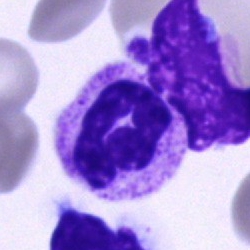Classification: segmented neutrophil.